Cropped around one cell · bone marrow smear · Pappenheim-stained — 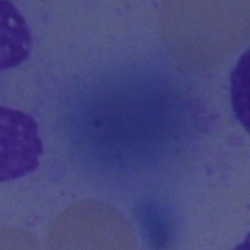

Morphological class: artifact.